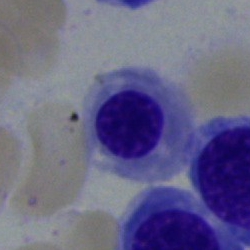Morphology → nucleated red blood cell.